Bone marrow smear.
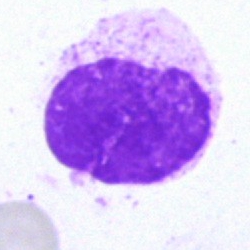
Cell at the center identified as an artifact.